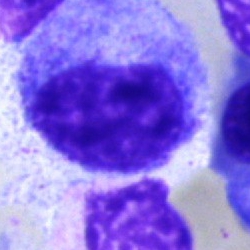

The morphological class is metamyelocyte.